MGG-stained · bone marrow aspirate smear: 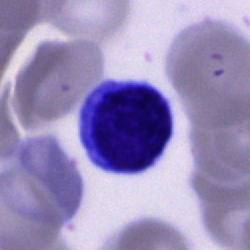 Showing a lymphocyte.